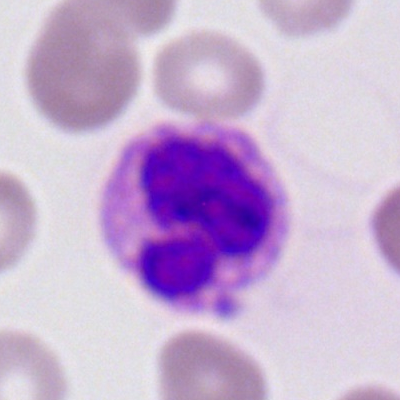 Cell type — basophilic granulocyte.